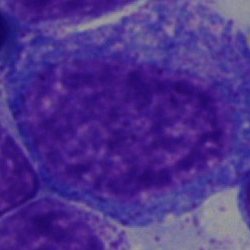Morphology → progranulocyte.